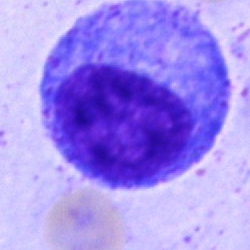 Morphology consistent with a progranulocyte.